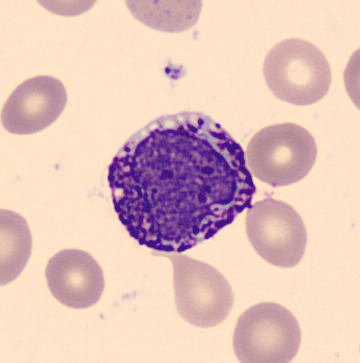Impression — basophilic granulocyte.
Automated cell imaging (CellaVision DM96) · peripheral blood smear.